Bone marrow aspirate smear
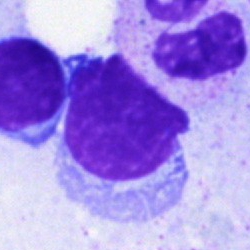

Q: What is shown here?
A: Artifact.